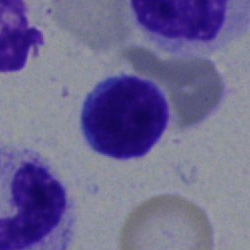 The cell is lymphocyte.